Bone marrow smear:
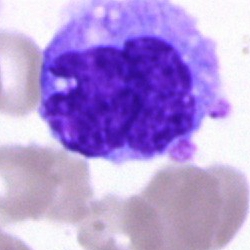 The cell is monocyte.